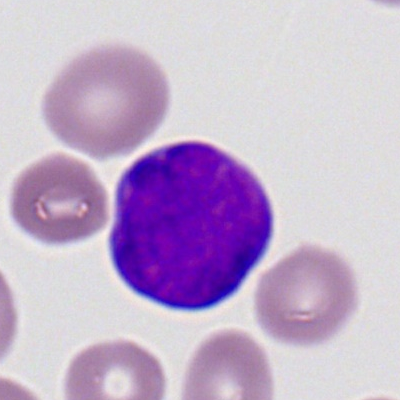
Cell at the center identified as a myeloblast.